Bone marrow aspirate smear · cell of interest centered in the field: 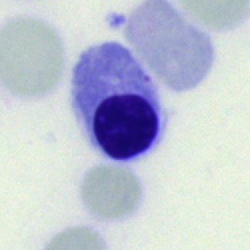
Showing a nucleated red blood cell.